MGG-stained. 40× objective, oil immersion. Bone marrow smear
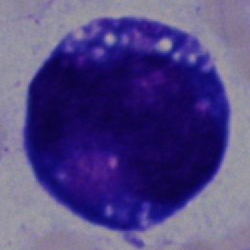 Blast.